40× objective, oil immersion; bone marrow aspirate smear; May-Grünwald-Giemsa stain: 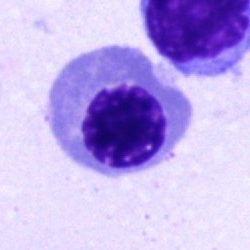Specimen: bone marrow smear.
Cell type: nucleated red blood cell.
Lineage: erythroid.